May-Grünwald-Giemsa stain · bone marrow smear · 250×250 — 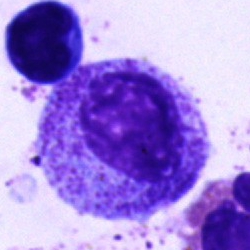Progranulocyte.